Bone marrow aspirate smear: 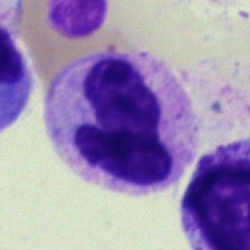 Specimen: bone marrow aspirate smear.
Cell type: band neutrophil.